Bone marrow aspirate smear: 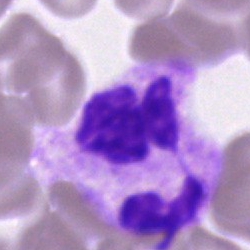Morphological class = neutrophil (segmented).